Bone marrow smear
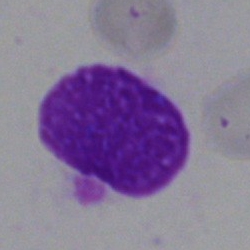
Q: What is shown here?
A: It is an artifact.